Field centered on one cell; peripheral blood film: 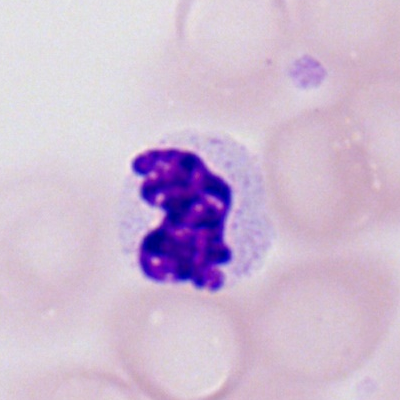

Morphology → polymorphonuclear neutrophil.